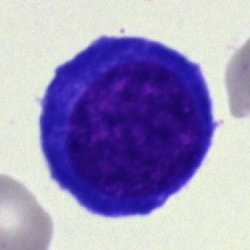The morphological class is normoblast.